Bone marrow aspirate smear.
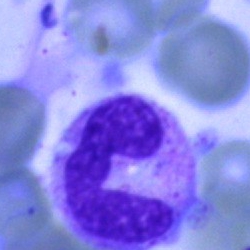 Q: What is the morphological classification of this cell?
A: A polymorphonuclear neutrophil.